Image size 400×400 · peripheral blood film:
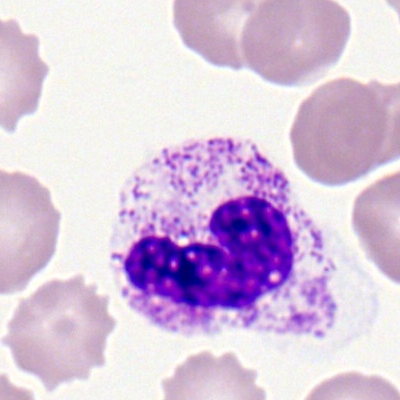Morphology consistent with a segmented neutrophil.